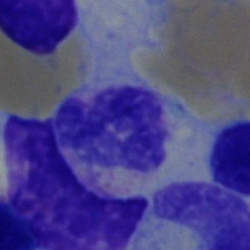

A polymorphonuclear neutrophil on a bone marrow smear.